Bone marrow aspirate smear — 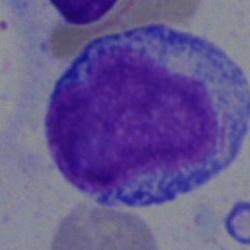

Classification: blast.